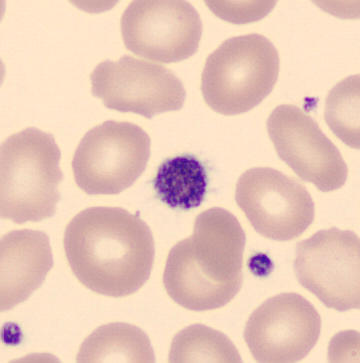Q: What is shown here?
A: This is a platelet (thrombocyte).